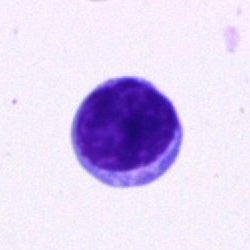 Morphological class = lymphocyte.